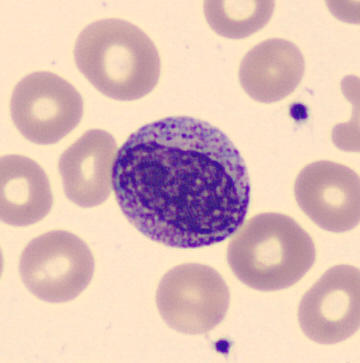 Morphological class: myelocyte. CellaVision DM96 · image size 360×363 · peripheral blood smear.